250×250 px; 40× oil immersion; bone marrow aspirate smear.
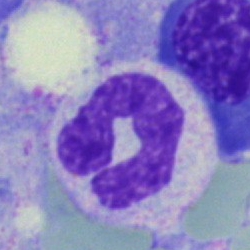
The morphological class is polymorphonuclear neutrophil.